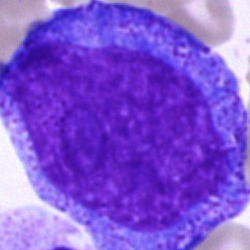

This is a progranulocyte.